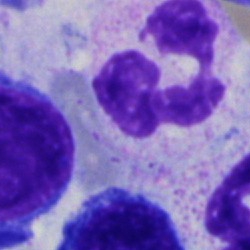 Q: What is the morphological classification of this cell?
A: Segmented neutrophil.